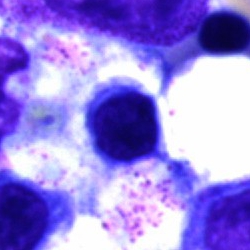
Impression → lymphocyte.